Bone marrow aspirate smear
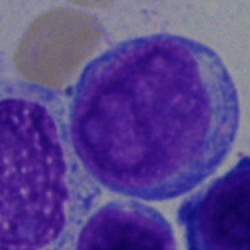 Specimen: bone marrow aspirate smear.
Cell type: blast.